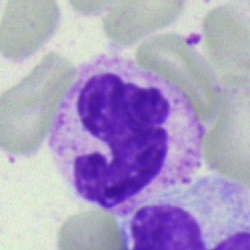Specimen: bone marrow smear.
Cell: polymorphonuclear neutrophil.
Lineage: myeloid.